Bone marrow aspirate smear · cell of interest centered in the field: 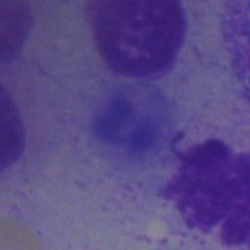 The morphological class is artefact.